Brightfield microscopy, 40× oil immersion. Bone marrow aspirate smear: 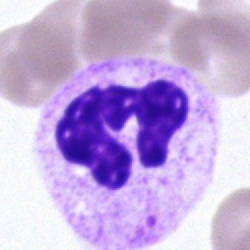Showing a polymorphonuclear neutrophil.